Bone marrow aspirate smear — 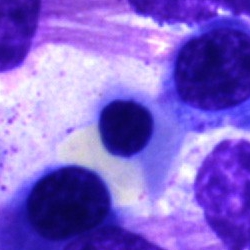Specimen: bone marrow aspirate smear.
Classification: unidentifiable cell.